Bone marrow aspirate smear. 250×250 px. Pappenheim-stained.
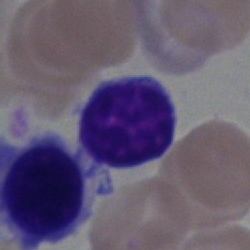 Q: Which cell type is shown here?
A: This is a lymphocyte.